Bone marrow aspirate smear: 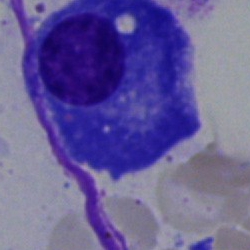
{"cell_type": "plasma cell", "lineage": "lymphoid"}